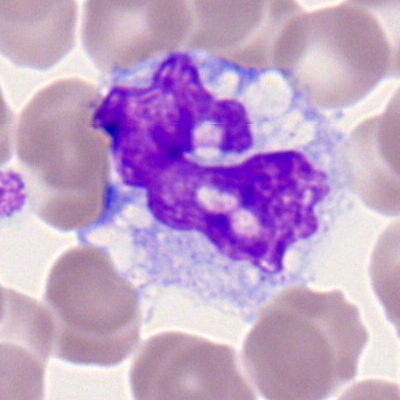

{"cell_type": "monocyte", "lineage": "myeloid"}